Bone marrow smear; 40× objective, oil immersion; cropped around one cell
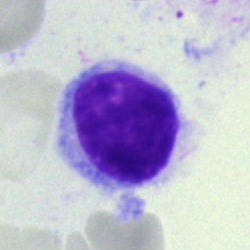
{"cell_type": "hairy cell", "lineage": "lymphoid"}